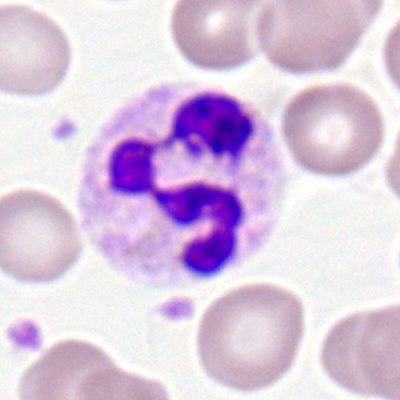

A polymorphonuclear neutrophil.